Bone marrow smear: 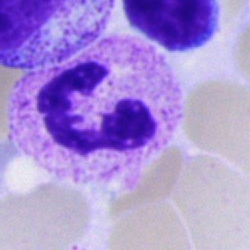

Showing a segmented neutrophil.